Bone marrow aspirate smear
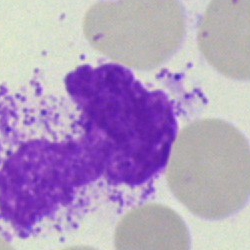

Q: What is shown here?
A: Artifact.